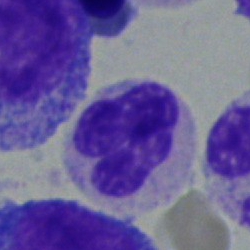

Morphology → polymorphonuclear neutrophil.